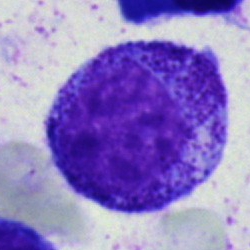

Q: What is shown here?
A: It is a progranulocyte.